Bone marrow smear · 40× oil immersion:
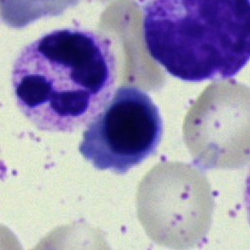
Specimen: bone marrow aspirate smear.
Morphological class: erythroblast.
Lineage: erythroid.